Peripheral blood film. Image size 400×400.
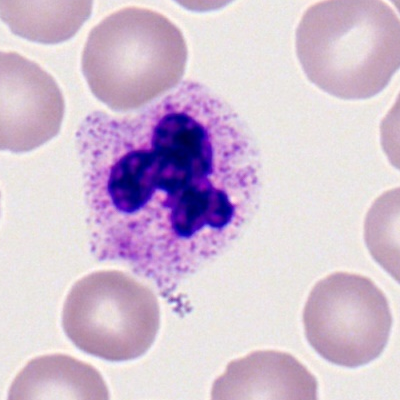
Specimen: peripheral blood smear.
Classification: segmented neutrophil.